Bone marrow aspirate smear
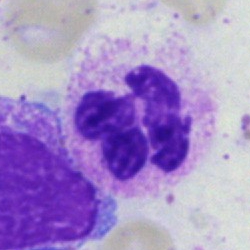
Showing a segmented neutrophil.